Bone marrow aspirate smear
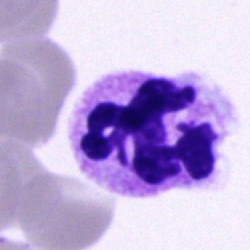
Neutrophil (segmented).